Bone marrow smear
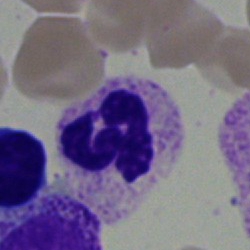

Morphology consistent with a neutrophil (segmented).